Field centered on one cell · bone marrow aspirate smear:
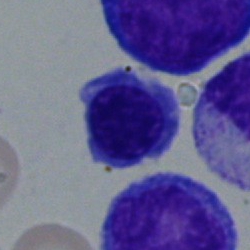Morphology → nucleated red cell.